Field centered on one cell. Bone marrow aspirate smear. Brightfield, 40× oil-immersion objective:
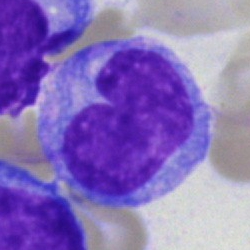

Impression → monocyte.